Peripheral blood smear · cropped around one cell:
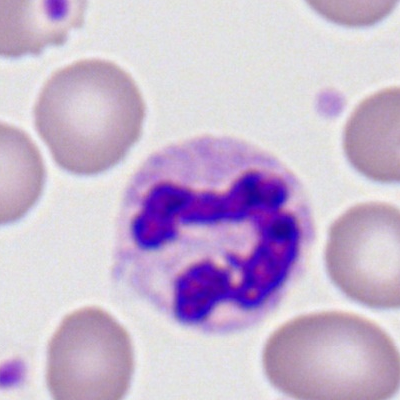

The cell is neutrophil (segmented).